Brightfield microscopy, 40× oil immersion · bone marrow smear · MGG-stained — 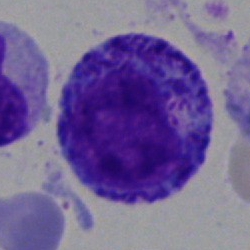
Promyelocyte.